250 by 250 pixels; bone marrow aspirate smear
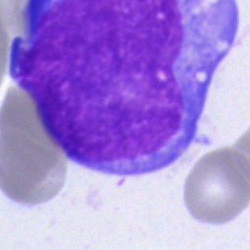

Morphology — blast.